Brightfield microscopy, 40× oil immersion; bone marrow aspirate smear — 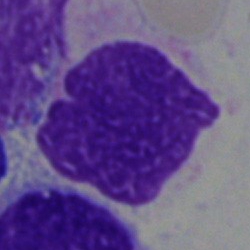 Showing an artifact.